Pappenheim-stained; bone marrow aspirate smear — 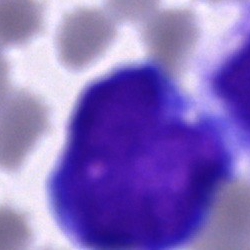

The cell shown is a blast.